Bone marrow smear; MGG-stained: 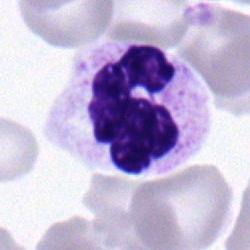

Morphology consistent with a segmented neutrophil.